Bone marrow smear:
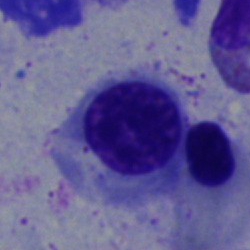
Morphology consistent with a nucleated red cell.